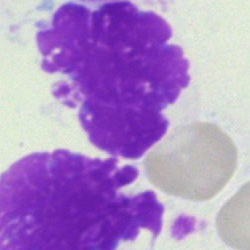

Bone marrow smear showing an artifact.